Bone marrow smear — 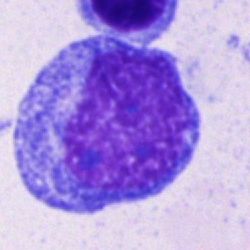
Specimen: bone marrow smear.
Cell: promyelocyte.
Lineage: myeloid.